40× objective, oil immersion · bone marrow aspirate smear: 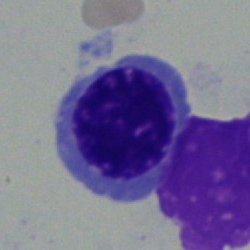 Erythroblast.